Bone marrow aspirate smear · single-cell crop:
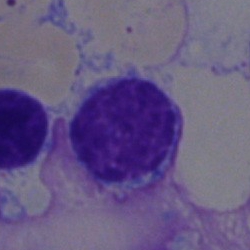

Q: What is the morphological classification of this cell?
A: It is a lymphocyte.